Peripheral blood smear.
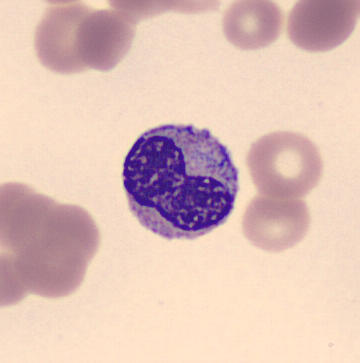
{"cell_type": "metamyelocyte"}